Peripheral blood smear
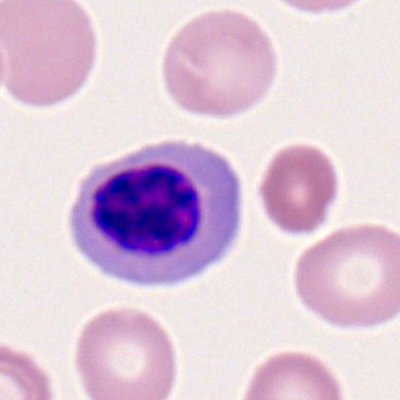
Cell at the center identified as a normoblast.